Bone marrow aspirate smear · May-Grünwald-Giemsa stain — 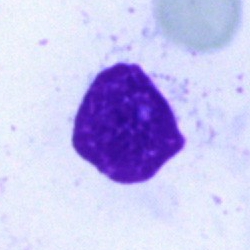
Specimen: bone marrow aspirate smear.
Cell: artifact.